Cell of interest centered in the field; bone marrow smear — 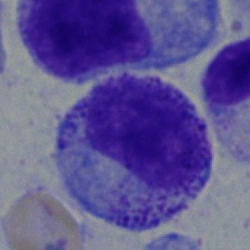 Classification: myelocyte.